Romanowsky stain. Peripheral blood film:
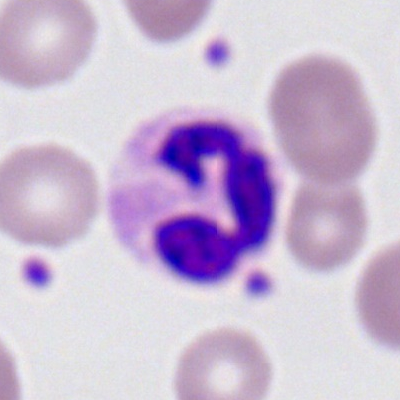This is a neutrophil (segmented).